Field centered on one cell; peripheral blood film:
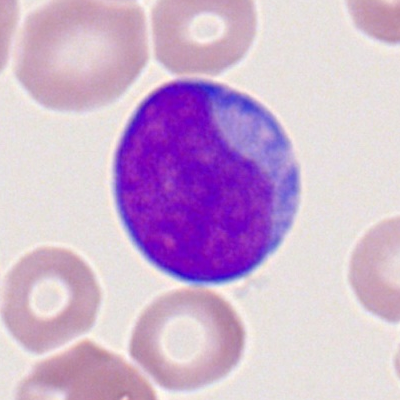Morphology consistent with a myeloblast.